Bone marrow aspirate smear · Pappenheim-stained · brightfield, 40× oil-immersion objective — 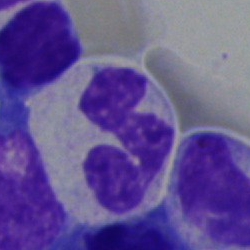
Specimen: bone marrow aspirate smear.
Morphological class: polymorphonuclear neutrophil.
Lineage: myeloid.